Bone marrow aspirate smear — 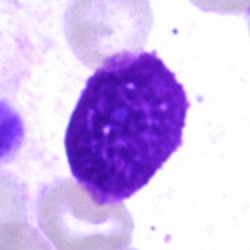

Q: What is shown here?
A: This is an artifact.